May-Grünwald-Giemsa/Pappenheim stain · bone marrow aspirate smear · image size 250×250.
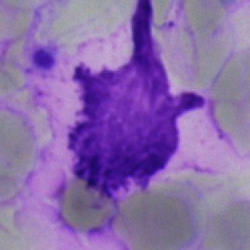 Cell at the center identified as an artifact.